Bone marrow smear
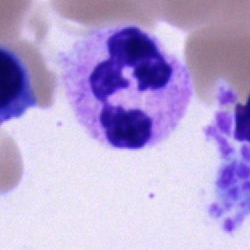Specimen: bone marrow smear.
Classification: segmented neutrophil.
Lineage: myeloid.